Bone marrow smear; May-Grünwald-Giemsa stain — 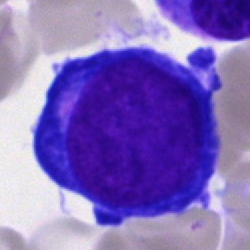Impression — proerythroblast.